Bone marrow aspirate smear
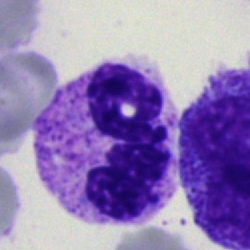Cell = neutrophil (segmented).